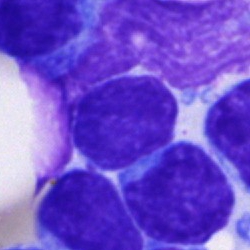

Cell type — lymphocyte.